Image size 250×250. Bone marrow smear:
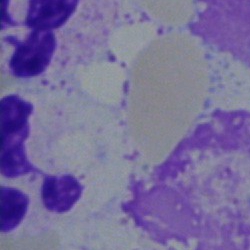

Impression → artifact.